Bone marrow smear
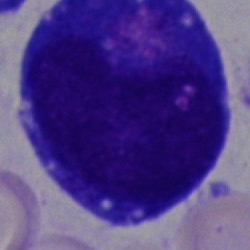 Classification — blast cell.